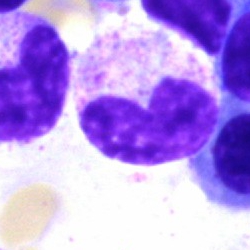

Cell type: metamyelocyte.